Bone marrow smear
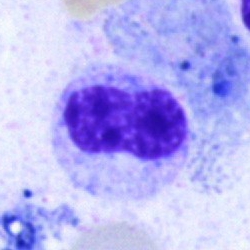Morphological class — band-form neutrophil.